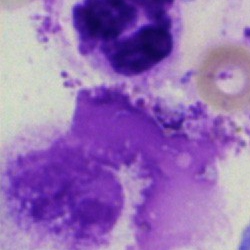Showing an artefact.